Image size 400×400. Peripheral blood film. Romanowsky-stained
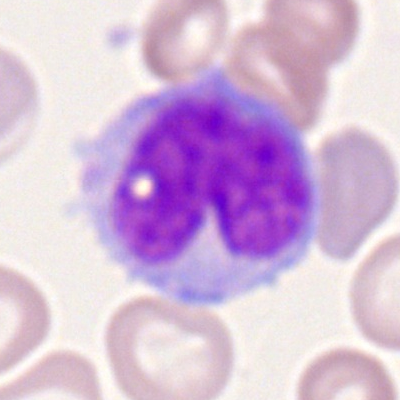

The cell type is monocyte.